Bone marrow aspirate smear. Brightfield, 40× oil-immersion objective: 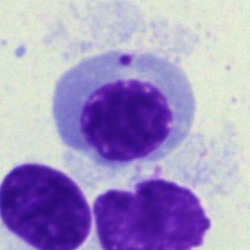

This is a normoblast.